Bone marrow smear:
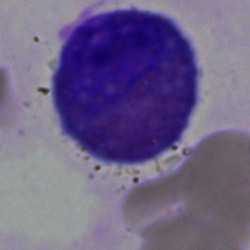

The cell shown is an eosinophilic granulocyte.